Bone marrow aspirate smear
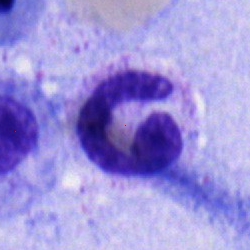Cell = neutrophil (segmented).